250×250 · bone marrow smear: 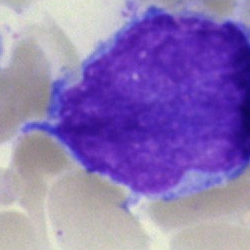Showing a blast.